40× objective, oil immersion · bone marrow aspirate smear — 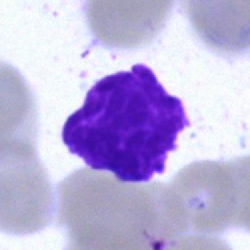

Morphological class — artifact.